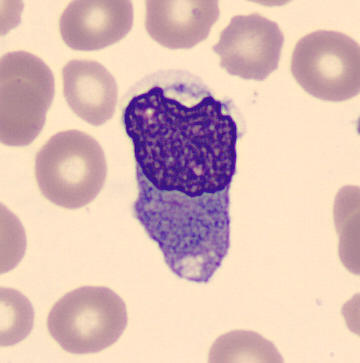This is a monocyte.
Field centered on one cell; peripheral blood film.